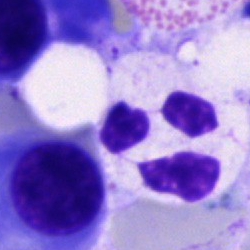
Q: Identify the cell.
A: A neutrophil (segmented).